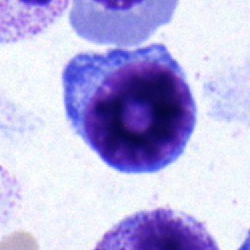
Morphological class: lymphocyte.